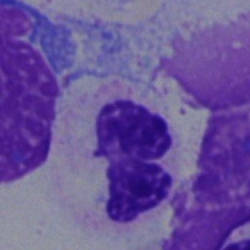Showing a polymorphonuclear neutrophil.